Bone marrow smear:
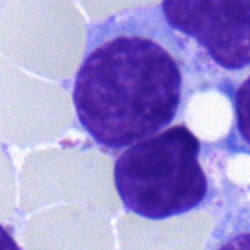The morphological class is lymphocyte.